Bone marrow smear.
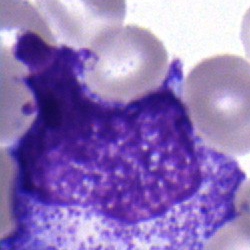Morphology — progranulocyte.